400×400; peripheral blood smear:
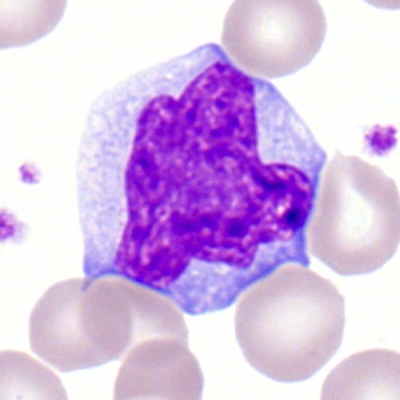

The cell is monocyte.